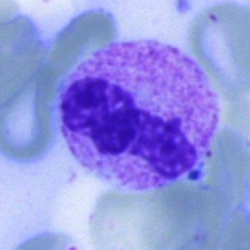

Specimen: bone marrow aspirate smear.
Cell: polymorphonuclear neutrophil.
Lineage: myeloid.